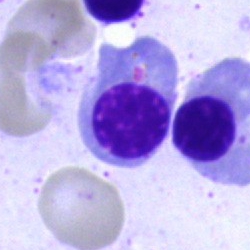

Morphology — nucleated red blood cell.